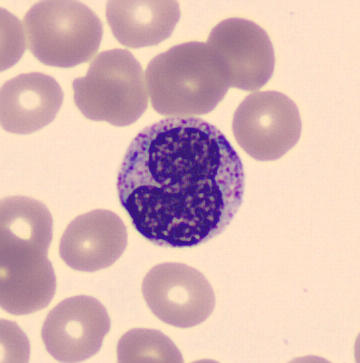Peripheral blood film; MGG stain; 360×363 px.

Morphology — metamyelocyte.